Bone marrow smear.
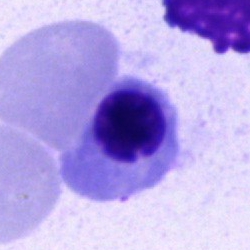
Normoblast.